Bone marrow smear. Brightfield, 40× oil-immersion objective: 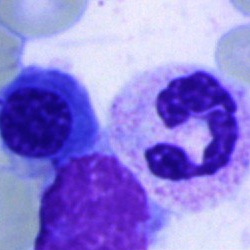

Q: Identify the cell.
A: Neutrophil (segmented).